250×250 px. Bone marrow aspirate smear. Cropped around one cell — 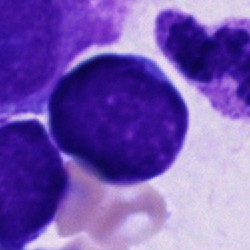An unidentifiable cell.